Bone marrow smear
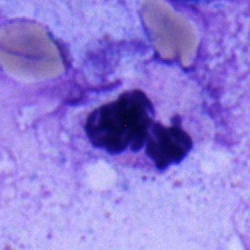 Specimen: bone marrow aspirate smear.
Morphological class: segmented neutrophil.